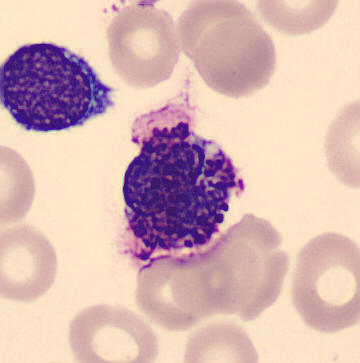 Identified as a basophil.